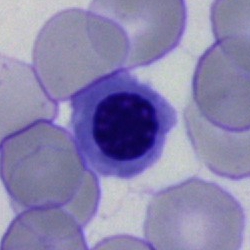

Specimen: bone marrow aspirate smear.
Cell type: nucleated red blood cell.
Lineage: erythroid.